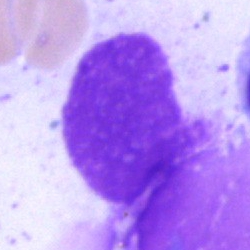

Bone marrow smear showing an artefact.